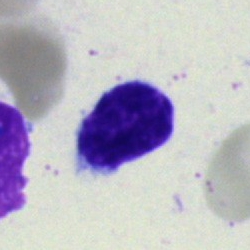
Classification: lymphocyte.